Bone marrow aspirate smear · brightfield, 40× oil-immersion objective.
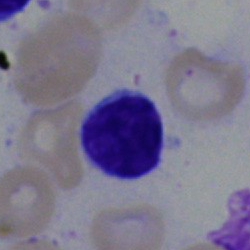 Lymphocyte.